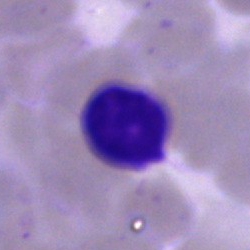

Bone marrow aspirate smear, cell at the center — artifact.